250×250 · bone marrow smear: 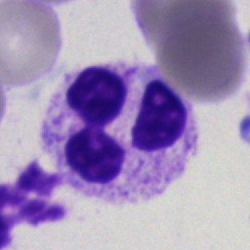
{"cell_type": "segmented neutrophil"}